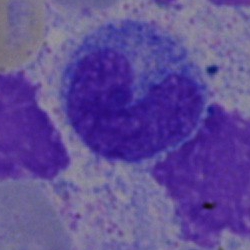Classification — band-form neutrophil.